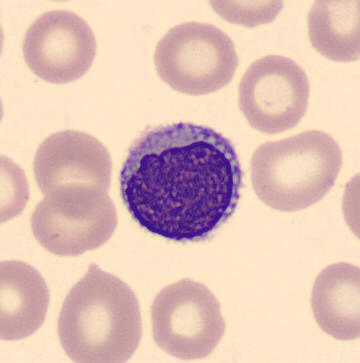Cell at the center identified as a lymphocyte.